Bone marrow aspirate smear:
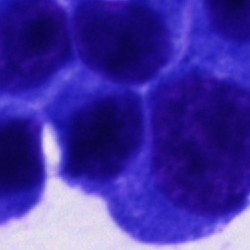

Cell = other cell.